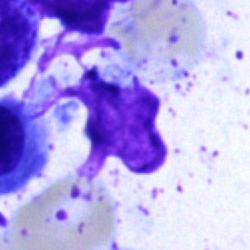
Bone marrow smear showing an artifact.